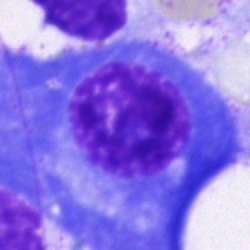
Cell type — plasmacyte.